Bone marrow aspirate smear.
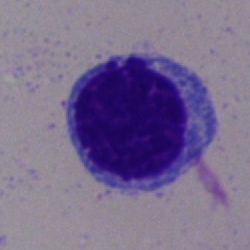 Showing a lymphocyte.